Bone marrow smear:
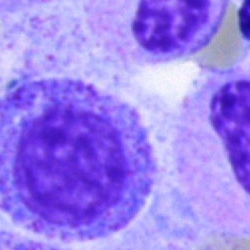

Classification: myelocyte.